40× oil immersion · bone marrow smear · May-Grünwald-Giemsa/Pappenheim stain — 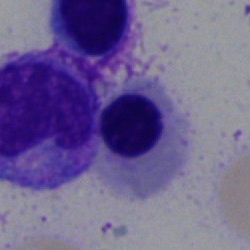Morphology — erythroblast.